Bone marrow smear.
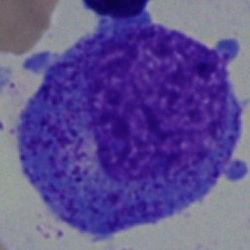A promyelocyte.